Bone marrow smear — 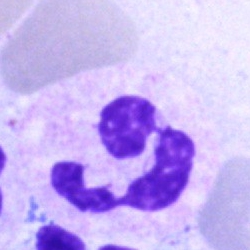
Cell type: polymorphonuclear neutrophil.